Bone marrow aspirate smear · 250×250 px — 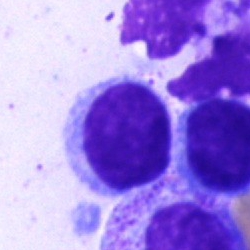

Cell = lymphocyte.